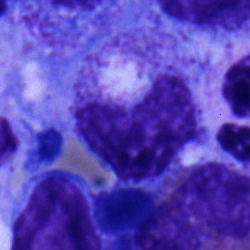 The cell shown is a metamyelocyte.